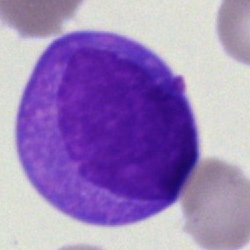
Morphology consistent with a blast cell.